Bone marrow aspirate smear · cell of interest centered in the field — 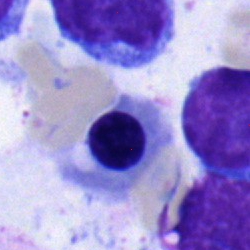
Lymphocyte.